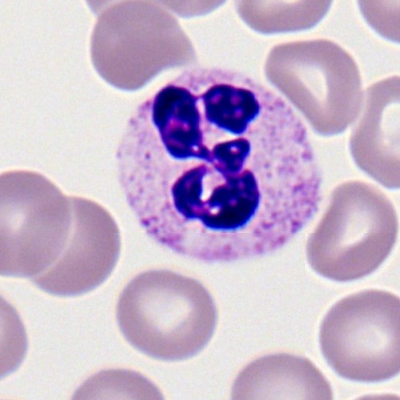 Q: Identify the cell.
A: This is a polymorphonuclear neutrophil.